Bone marrow aspirate smear — 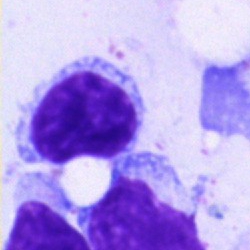 Specimen: bone marrow aspirate smear.
Morphological class: lymphocyte.
Lineage: lymphoid.